Bone marrow aspirate smear:
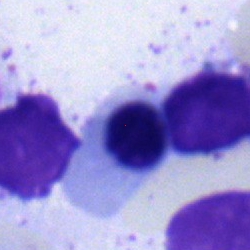 Nucleated red cell.